Bone marrow aspirate smear. Brightfield, 40× oil-immersion objective. May-Grünwald-Giemsa stain:
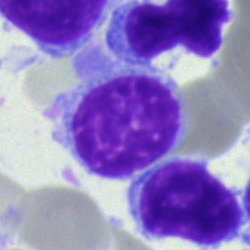 Cell type — lymphocyte.